Bone marrow aspirate smear: 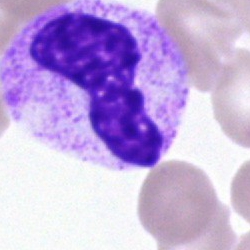Classification = polymorphonuclear neutrophil.